Brightfield, 40× oil-immersion objective; bone marrow smear; MGG-stained
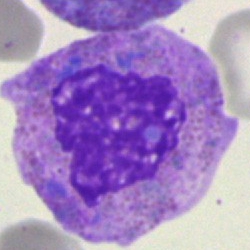

{"cell_type": "eosinophil", "lineage": "myeloid"}